Bone marrow smear; May-Grünwald-Giemsa stain: 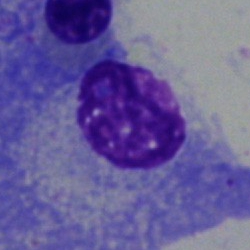 Cell = plasma cell.